Pappenheim-stained; bone marrow smear: 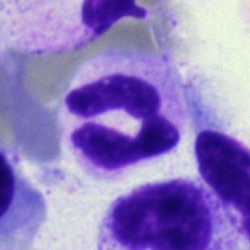 The cell is segmented neutrophil.